Bone marrow aspirate smear; Pappenheim-stained
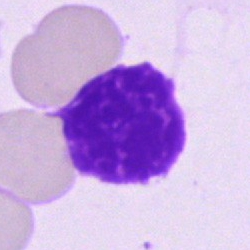
Classification: artefact.